Bone marrow smear · cell of interest centered in the field
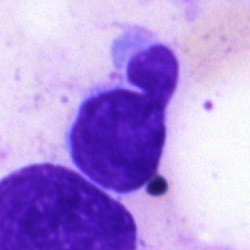
Classification — artifact.